Bone marrow aspirate smear; May-Grünwald-Giemsa/Pappenheim stain; single-cell crop:
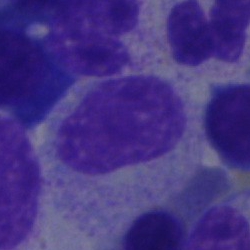

Cell at the center identified as an artefact.